Field centered on one cell. Bone marrow aspirate smear.
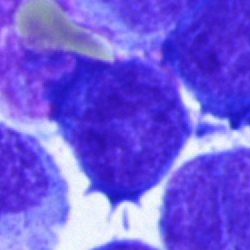

A blast.